Bone marrow aspirate smear; single-cell crop; brightfield, 40× oil-immersion objective.
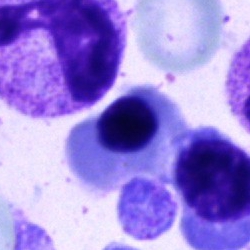
This is a normoblast.